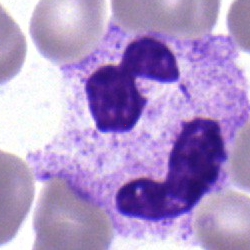

Impression → neutrophil (segmented).